Field centered on one cell; peripheral blood smear: 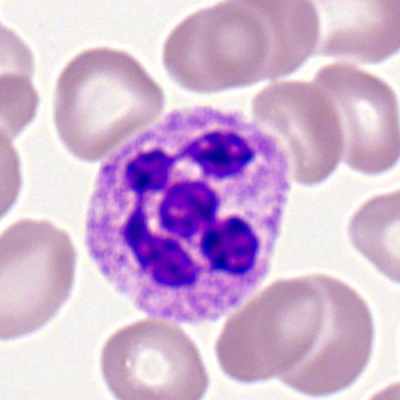

Segmented neutrophil.